Bone marrow aspirate smear; MGG-stained
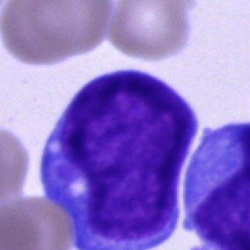
A blast cell.